Pappenheim-stained. Bone marrow aspirate smear — 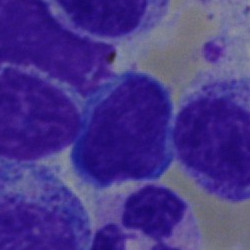The cell shown is a lymphocyte.